Bone marrow smear.
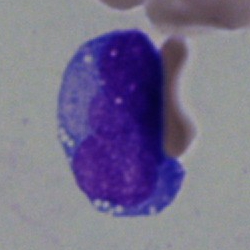
Morphological class = blast.